250×250 · brightfield, 40× oil-immersion objective · bone marrow aspirate smear
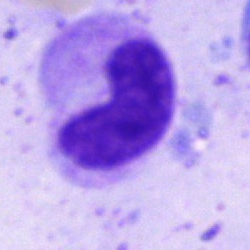

Q: What is the morphological classification of this cell?
A: This is a metamyelocyte.